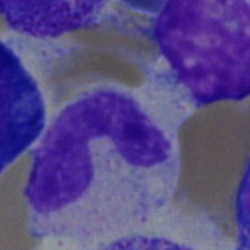 Single-cell crop from a bone marrow smear: metamyelocyte.